Bone marrow smear — 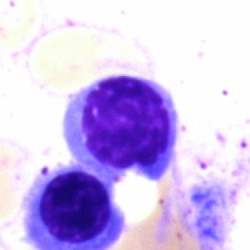Q: What cell is this?
A: It is a nucleated red cell.